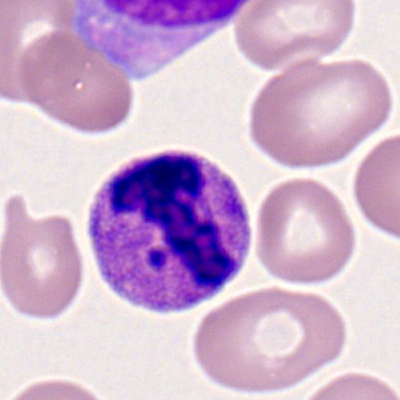
Morphology — neutrophil (segmented).